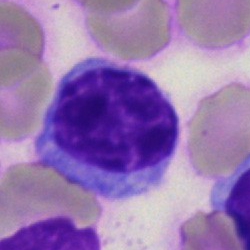 {"cell_type": "lymphocyte", "lineage": "lymphoid"}